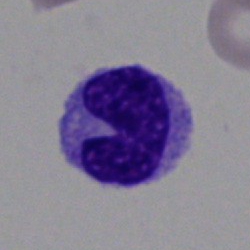 Q: Identify the cell.
A: It is a band-form neutrophil.